Peripheral blood film — 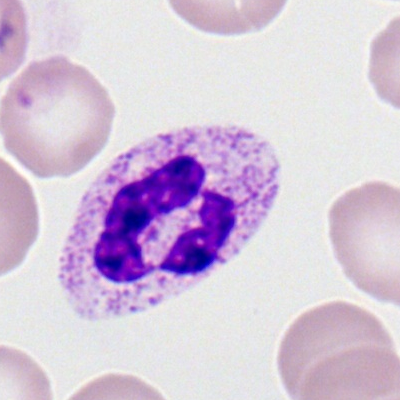Q: Which cell type is shown here?
A: This is a polymorphonuclear neutrophil.